Cell of interest centered in the field. Pappenheim-stained. Bone marrow aspirate smear.
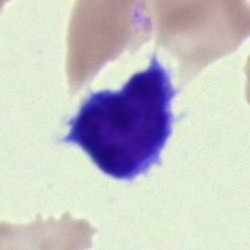 Cell: lymphocyte.